Cropped around one cell · bone marrow aspirate smear.
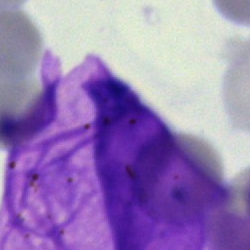

This is an artifact.